Bone marrow smear.
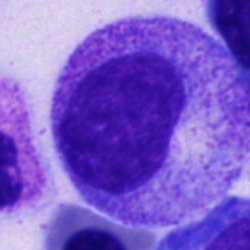
Q: What type of cell is this?
A: This is a progranulocyte.